Bone marrow aspirate smear. Single-cell crop:
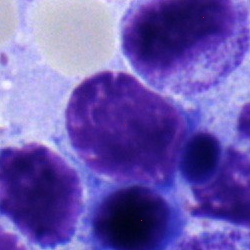
The cell type is lymphocyte.